Brightfield, 100× oil-immersion objective · peripheral blood film · image size 400×400: 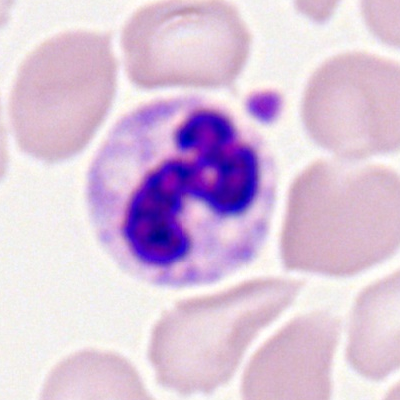
Specimen: peripheral blood film.
Cell: segmented neutrophil.
Lineage: myeloid.